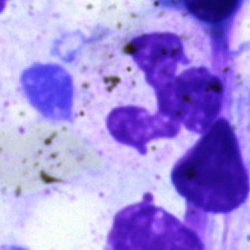Morphology consistent with a neutrophil (segmented).